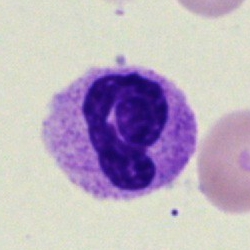
Bone marrow aspirate smear, cell at the center — segmented neutrophil.